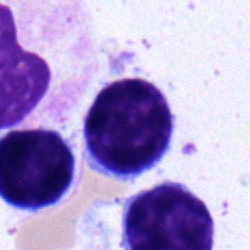

The cell type is lymphocyte.